Bone marrow smear — 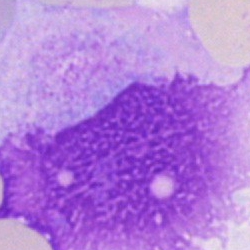 {"cell_type": "artefact"}